Brightfield microscopy, 40× oil immersion; bone marrow aspirate smear: 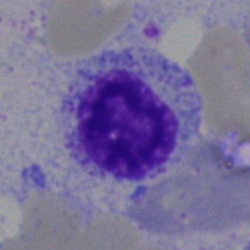Cell type: lymphocyte.